Bone marrow smear · May-Grünwald-Giemsa/Pappenheim stain · 40× objective, oil immersion: 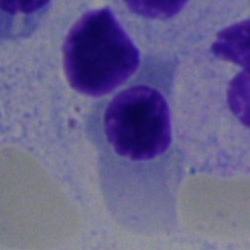

Specimen: bone marrow aspirate smear.
Classification: nucleated red blood cell.